Bone marrow aspirate smear:
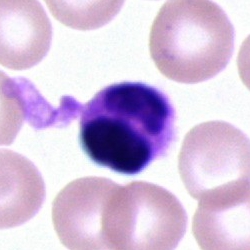 Morphology — unidentifiable cell.